Bone marrow aspirate smear: 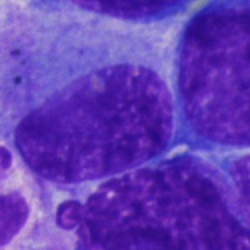
Classification — artefact.